Bone marrow smear. Image size 250×250.
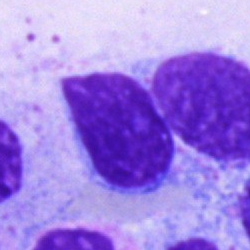
{"cell_type": "artifact"}